250 by 250 pixels. Bone marrow smear
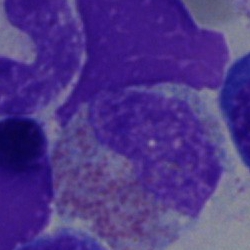An eosinophilic granulocyte.